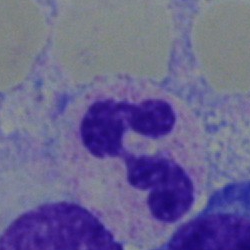Specimen: bone marrow aspirate smear.
Classification: neutrophil (segmented).
Lineage: myeloid.